Cropped around one cell · bone marrow aspirate smear:
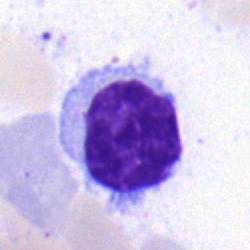 Morphology consistent with a lymphocyte.